Peripheral blood smear: 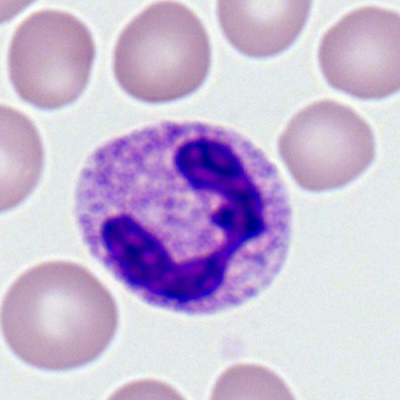
A polymorphonuclear neutrophil.